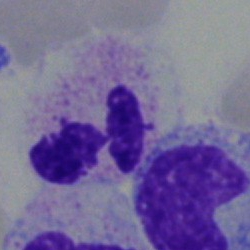 Q: What is shown here?
A: A segmented neutrophil.